Imaged on a CellaVision DM96 analyser. MGG stain. Peripheral blood film
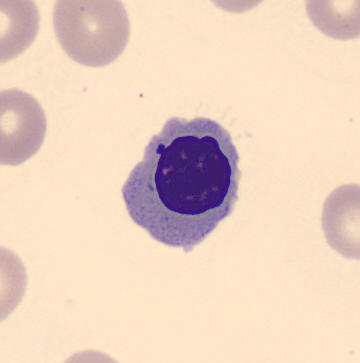 Classification — nucleated red blood cell.